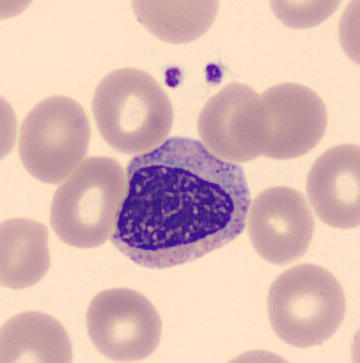
Morphological class: myelocyte.